Bone marrow aspirate smear · single-cell crop: 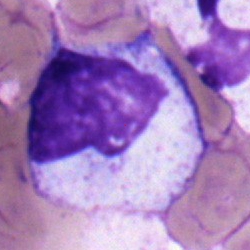Impression → myelocyte.